Bone marrow smear:
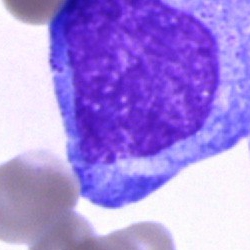

A progranulocyte.